Bone marrow smear: 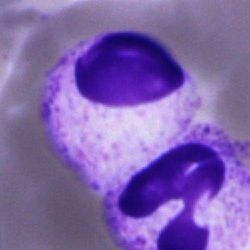A polymorphonuclear neutrophil.